Bone marrow smear
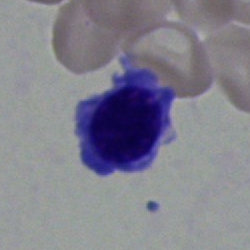This is an erythroblast.